Bone marrow smear
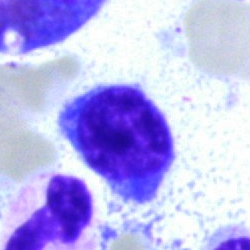
Q: What is shown here?
A: A lymphocyte.